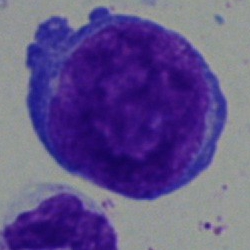Specimen: bone marrow smear.
Classification: blast cell.